Bone marrow smear. May-Grünwald-Giemsa stain. Field centered on one cell — 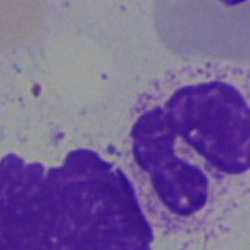Specimen: bone marrow aspirate smear.
Classification: neutrophil (segmented).
Lineage: myeloid.